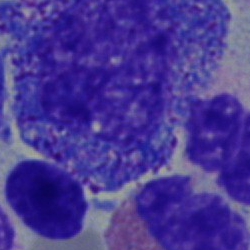
Bone marrow aspirate smear, cell at the center — promyelocyte.